Peripheral blood film
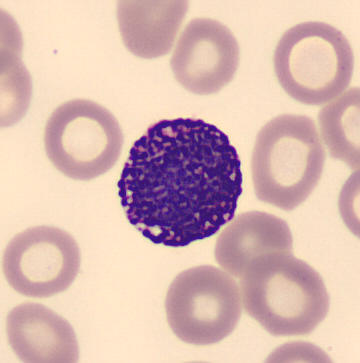The cell is basophil.